Bone marrow smear: 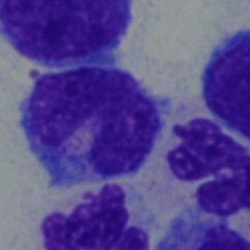This is a monocyte.